Cropped around one cell; image size 250×250; bone marrow smear: 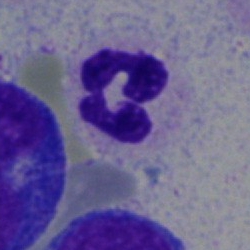
Cell — segmented neutrophil.